Bone marrow smear.
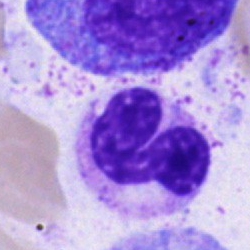
Classification: band neutrophil.